Bone marrow smear: 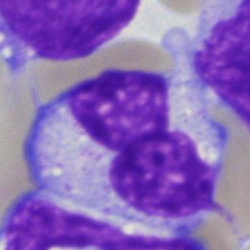Q: What is shown here?
A: It is a monocyte.